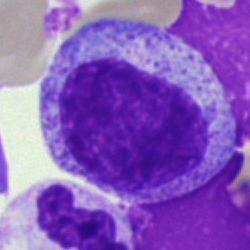Impression → myelocyte.